Bone marrow aspirate smear; Pappenheim-stained: 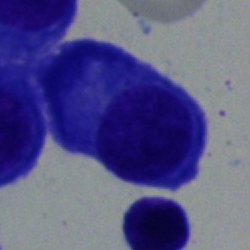
Cell at the center identified as a plasmacyte.